Bone marrow aspirate smear: 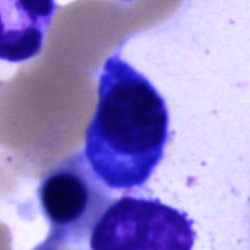 Classification = plasma cell.